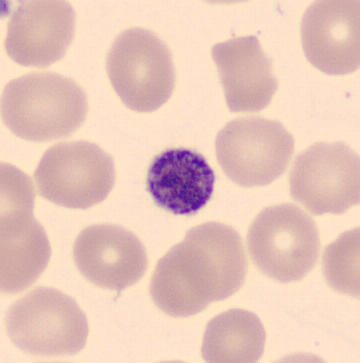
Peripheral blood film · imaged on a CellaVision DM96 analyser.
Cell type = platelet (thrombocyte).